Bone marrow aspirate smear — 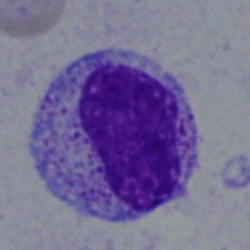

Metamyelocyte.